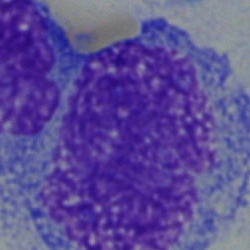

Cell — blast.